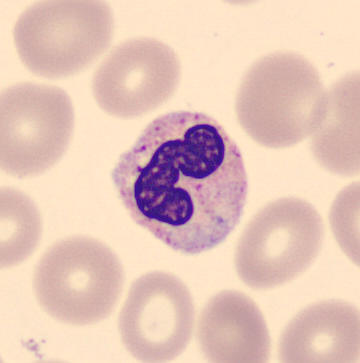 Preparation: Peripheral blood film · MGG stain.

Showing a stab cell.